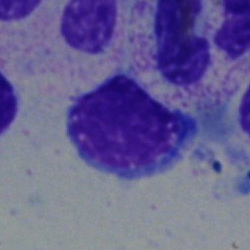
Cell = normoblast.